Bone marrow aspirate smear; brightfield microscopy, 40× oil immersion
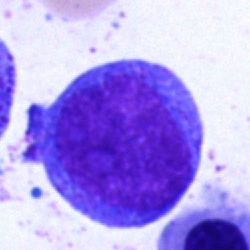 Blast.